Bone marrow smear — 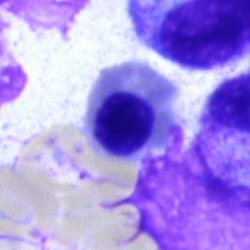
Q: What type of cell is this?
A: A nucleated red cell.